Bone marrow smear. Pappenheim-stained. 40× oil immersion: 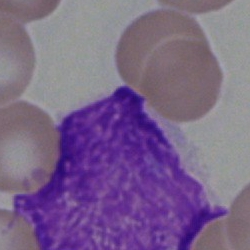Morphology → artifact.